Bone marrow smear; 40× objective, oil immersion; Pappenheim-stained — 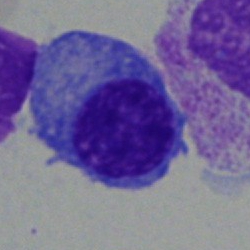The classification is plasma cell.